Bone marrow aspirate smear: 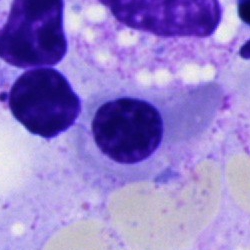Morphological class: nucleated red blood cell.